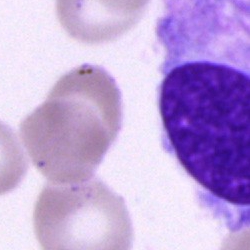
Cell: unidentifiable cell.